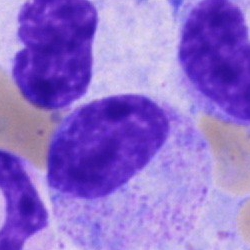Impression → myelocyte.